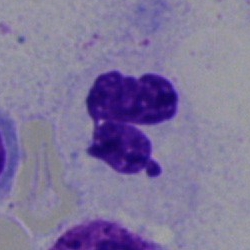
Q: Which cell type is shown here?
A: It is a neutrophil (segmented).